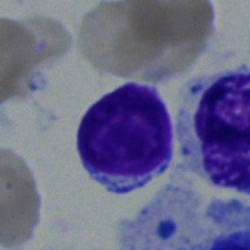

{"cell_type": "lymphocyte", "lineage": "lymphoid"}